Bone marrow smear; Pappenheim-stained
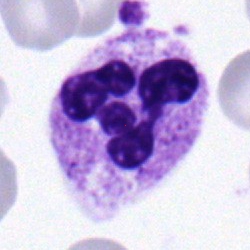
Q: What is the morphological classification of this cell?
A: A segmented neutrophil.